Bone marrow smear. Brightfield microscopy, 40× oil immersion
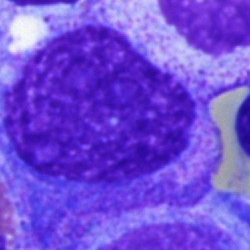Classification = promyelocyte.